Bone marrow smear; 250 by 250 pixels: 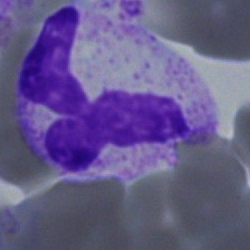Q: What type of cell is this?
A: This is a segmented neutrophil.